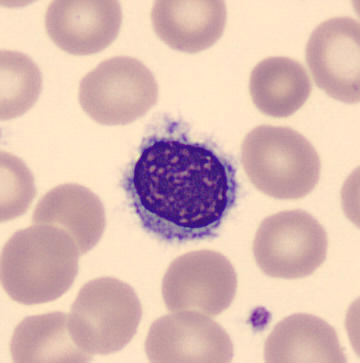

Automated cell imaging (CellaVision DM96). Peripheral blood smear. May-Grünwald-Giemsa-stained.

This is a lymphocyte.